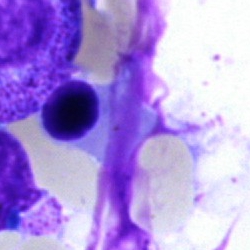Morphology consistent with an artifact.